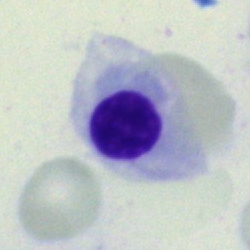
This is a nucleated red cell.